Bone marrow aspirate smear
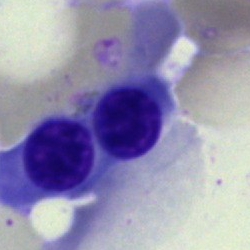

Morphology consistent with a normoblast.